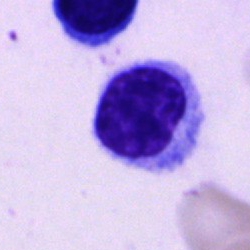

Bone marrow aspirate smear, cell at the center — lymphocyte.